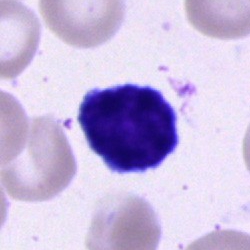 Cell at the center identified as a lymphocyte.